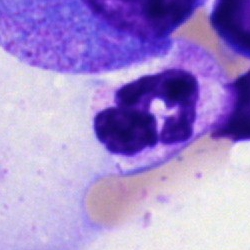This is a segmented neutrophil.